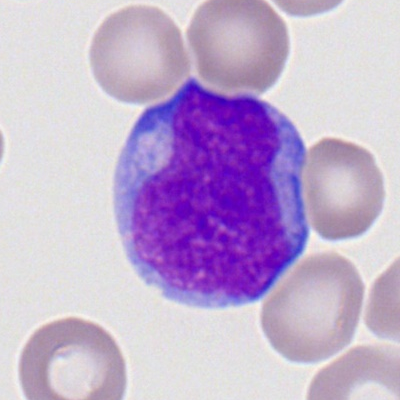Q: Identify the cell.
A: It is a myeloid blast.